Bone marrow smear.
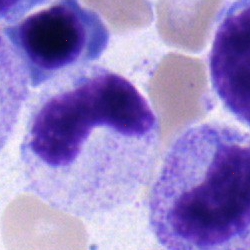
Band-form neutrophil.